Bone marrow smear · 250×250 · Pappenheim-stained.
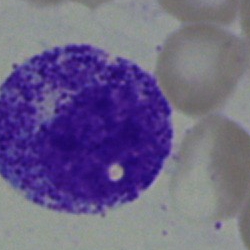

Impression → myelocyte.